Bone marrow aspirate smear · Pappenheim-stained: 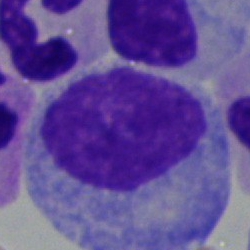Q: What cell is this?
A: This is a monocyte.